Bone marrow aspirate smear — 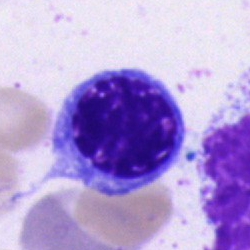{"cell_type": "erythroblast", "lineage": "erythroid"}